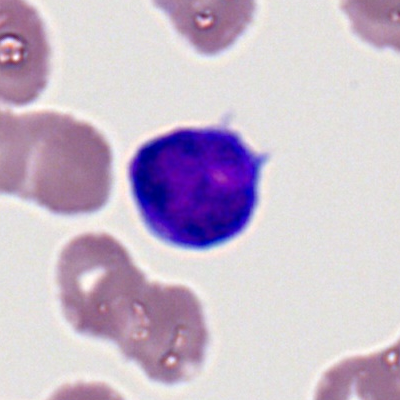 Impression — lymphocyte.